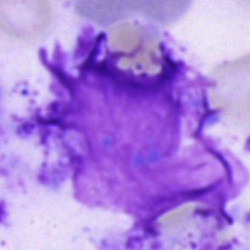 An artefact on a bone marrow smear.